Peripheral blood smear:
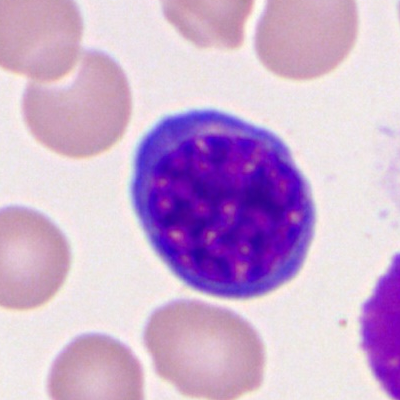Morphological class = nucleated red blood cell.